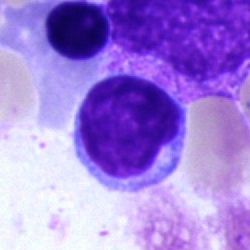

Q: What is shown here?
A: A lymphocyte.